Peripheral blood smear
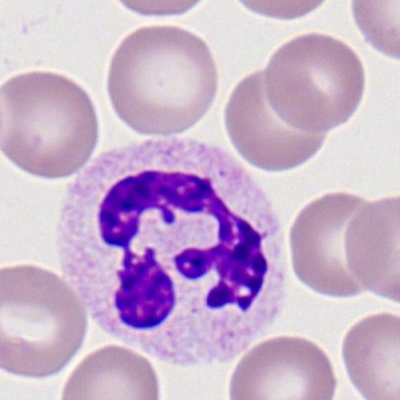Cell type — segmented neutrophil.